Bone marrow smear; Pappenheim-stained
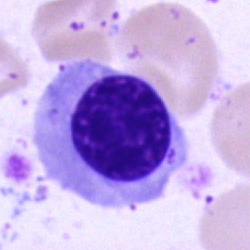
Showing a normoblast.